250×250 px · bone marrow smear · 40× oil immersion
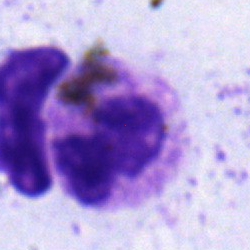

Specimen: bone marrow aspirate smear.
Morphological class: segmented neutrophil.